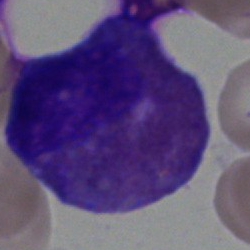Specimen: bone marrow smear.
Morphological class: eosinophil.